Bone marrow smear — 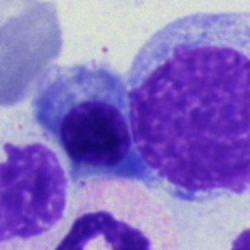Morphology consistent with a normoblast.